Bone marrow aspirate smear:
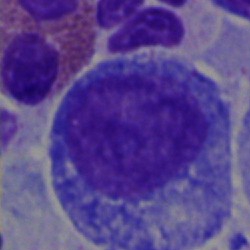Q: What is shown here?
A: A promyelocyte.